Bone marrow aspirate smear — 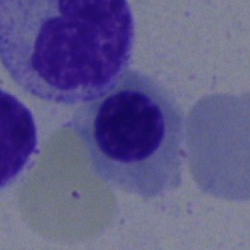 Morphology consistent with a normoblast.